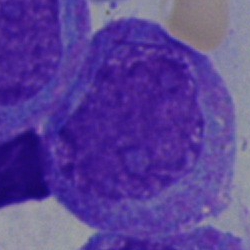 Morphology — promyelocyte.